Bone marrow smear
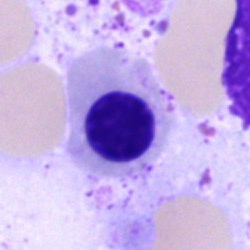 Morphological class — nucleated red blood cell.